Bone marrow aspirate smear.
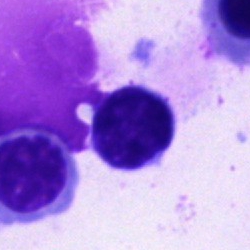{"cell_type": "lymphocyte", "lineage": "lymphoid"}